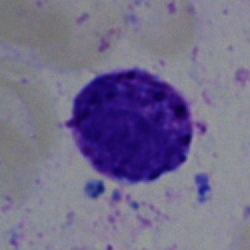 Cell type — basophil.